Bone marrow aspirate smear
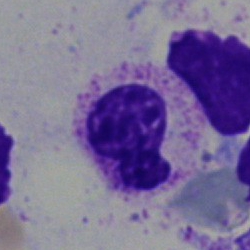
Impression — metamyelocyte.